Bone marrow smear · 250×250 px
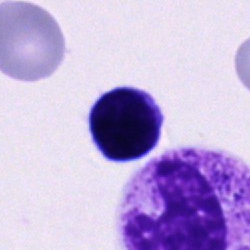
Specimen: bone marrow aspirate smear.
Cell: unidentifiable cell.